Image size 250×250 · bone marrow smear · single-cell crop — 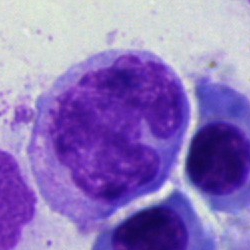

Specimen: bone marrow smear.
Classification: monocyte.
Lineage: myeloid.